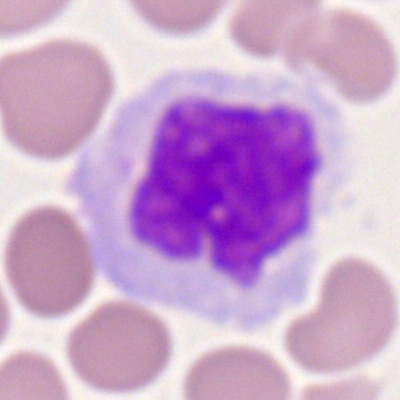Specimen: peripheral blood smear.
Classification: monocyte.
Lineage: myeloid.